Cell of interest centered in the field; bone marrow aspirate smear:
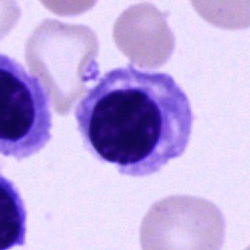Q: What is shown here?
A: Normoblast.